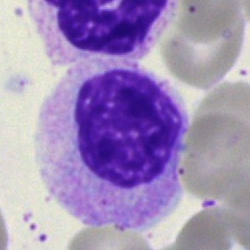The morphological class is myelocyte.